Image size 250×250. Bone marrow smear
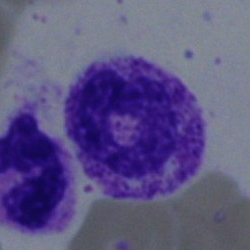A polymorphonuclear neutrophil.